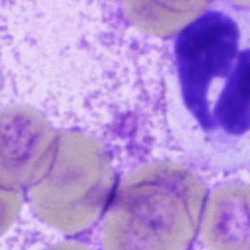
Cell type = segmented neutrophil.